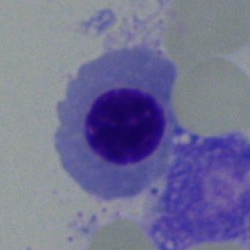
A nucleated red cell.